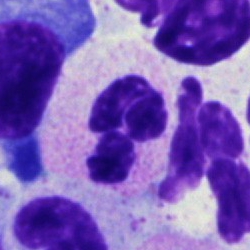 The cell is neutrophil (segmented).